Bone marrow smear.
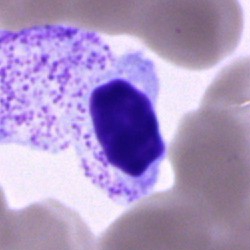 Specimen: bone marrow aspirate smear.
Morphological class: unidentifiable cell.